Bone marrow aspirate smear: 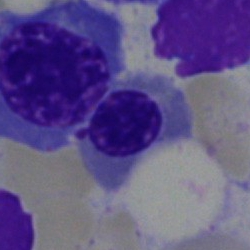Morphology consistent with a nucleated red blood cell.